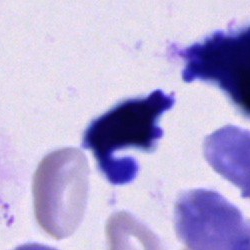Q: What type of cell is this?
A: This is an unidentifiable cell.